Bone marrow smear:
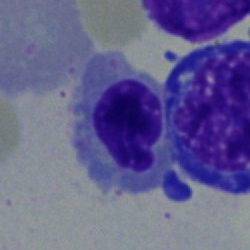A nucleated red blood cell.